Bone marrow smear:
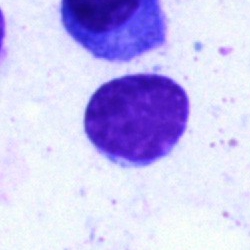

{"cell_type": "lymphocyte", "lineage": "lymphoid"}